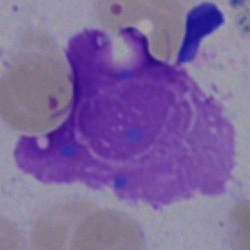

Cell: artefact.